Bone marrow aspirate smear · brightfield microscopy, 40× oil immersion:
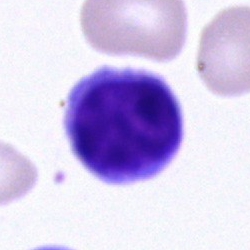Impression → lymphocyte.